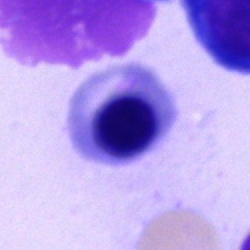 Cell — normoblast.